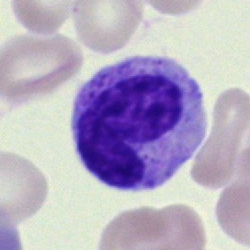 Stab cell.